250×250; bone marrow aspirate smear; field centered on one cell: 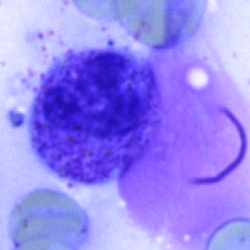

This is a neutrophil (segmented).